Bone marrow aspirate smear — 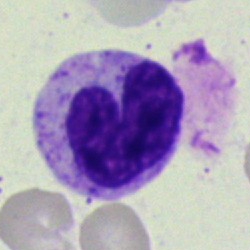
Showing a band neutrophil.